May-Grünwald-Giemsa stain; bone marrow aspirate smear; 40× objective, oil immersion
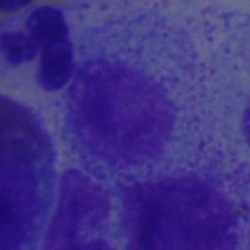 Morphology → myelocyte.